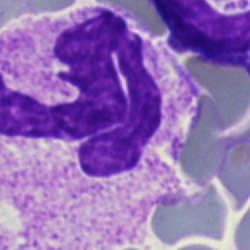
Single-cell crop from a bone marrow smear: polymorphonuclear neutrophil.